Pappenheim-stained; bone marrow aspirate smear
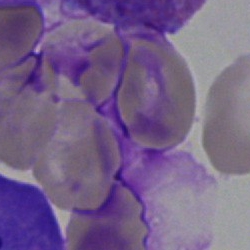
Morphological class: artifact.